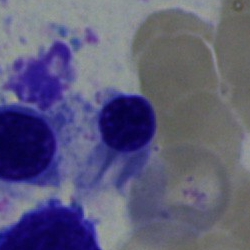 {"cell_type": "nucleated red blood cell"}